Bone marrow smear
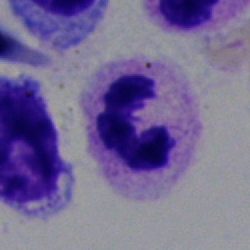
Classification = polymorphonuclear neutrophil.